Bone marrow aspirate smear. May-Grünwald-Giemsa/Pappenheim stain: 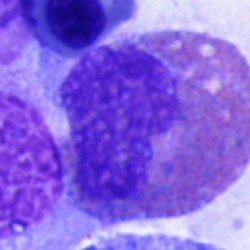

Specimen: bone marrow smear.
Cell: eosinophilic granulocyte.
Lineage: myeloid.